Bone marrow aspirate smear.
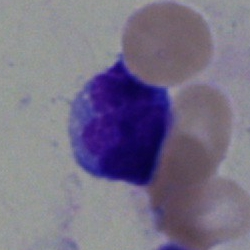 Q: Which cell type is shown here?
A: A lymphocyte.